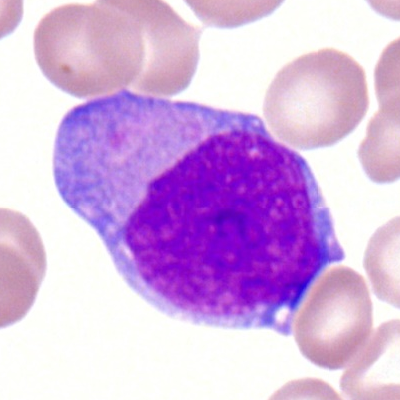 Myeloid blast.